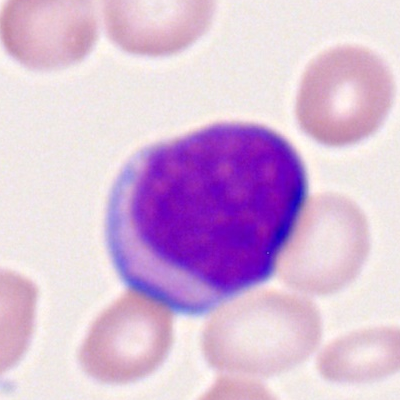

Specimen: peripheral blood smear.
Cell type: myeloid blast.
Lineage: myeloid.